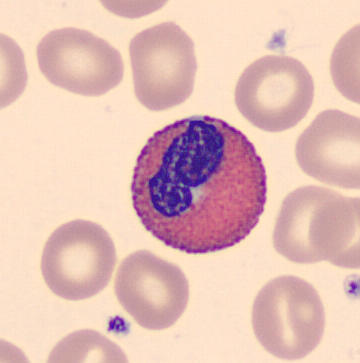Q: What is the morphological classification of this cell?
A: Eosinophil.
Acquisition: Peripheral blood film.